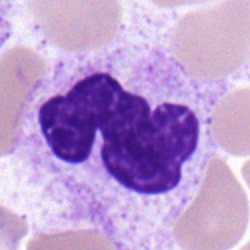Morphology consistent with a polymorphonuclear neutrophil.